Bone marrow smear:
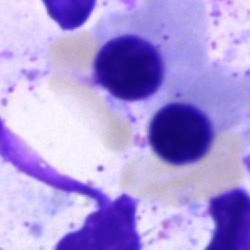
Specimen: bone marrow aspirate smear.
Cell: normoblast.
Lineage: erythroid.